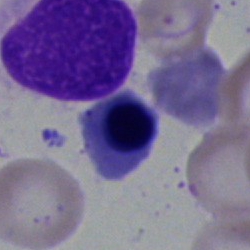Morphology — nucleated red cell.